Bone marrow aspirate smear — 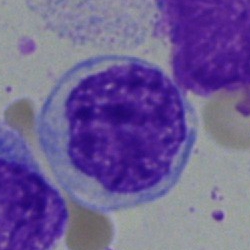 Q: Which cell type is shown here?
A: A lymphocyte.